Bone marrow smear: 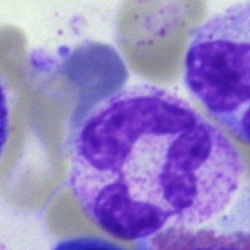Morphology — neutrophil (segmented).